Peripheral blood film.
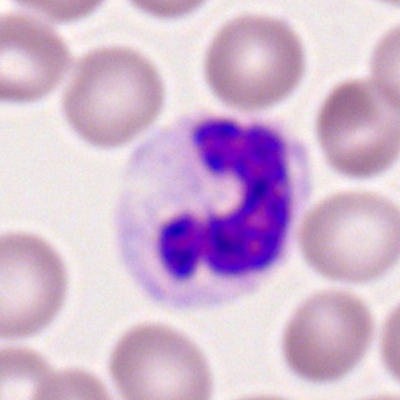 Cell at the center identified as a band neutrophil.